Bone marrow aspirate smear.
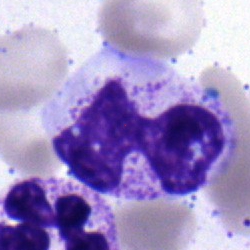
Classification = lymphocyte.